Bone marrow aspirate smear:
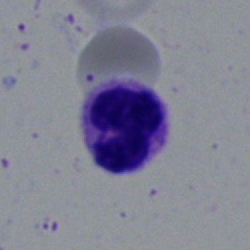
Q: Identify the cell.
A: A segmented neutrophil.